Bone marrow smear; Pappenheim-stained: 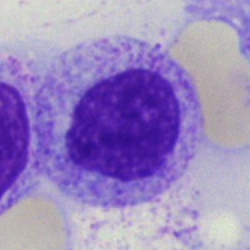

Morphology — myelocyte.